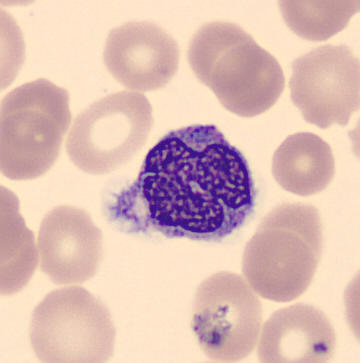 Acquisition: Peripheral blood film. 360×363. Cell type — monocyte.